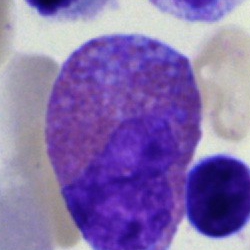

Q: What type of cell is this?
A: An eosinophilic granulocyte.